Bone marrow smear.
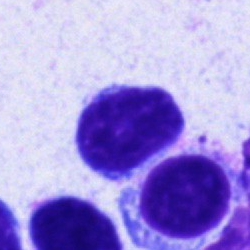
Cell — lymphocyte.